Peripheral blood film:
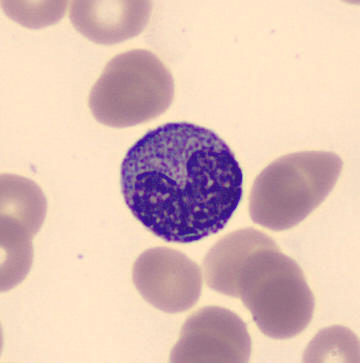Impression — metamyelocyte.